Bone marrow smear — 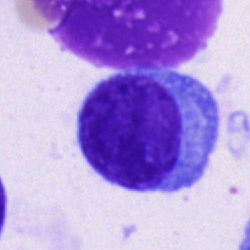Specimen: bone marrow aspirate smear.
Cell: plasmacyte.
Lineage: lymphoid.